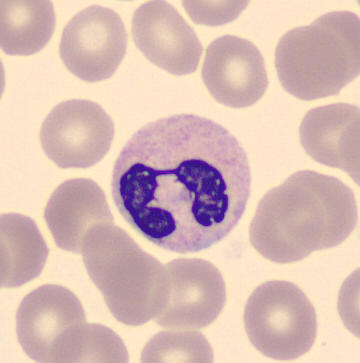360 by 363 pixels. Peripheral blood smear. Morphological class: segmented neutrophil.